Cropped around one cell; peripheral blood smear — 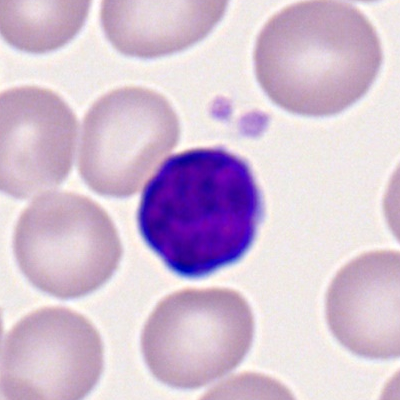

This is a lymphocyte.